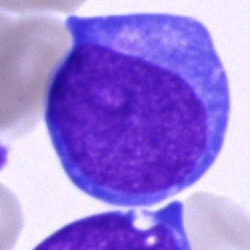
Q: What cell is this?
A: A blast cell.